Bone marrow aspirate smear:
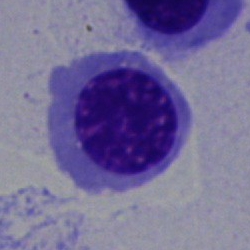Specimen: bone marrow aspirate smear.
Classification: nucleated red cell.
Lineage: erythroid.